Field centered on one cell. 250×250 px. Bone marrow aspirate smear — 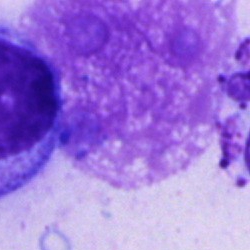The cell shown is an artifact.